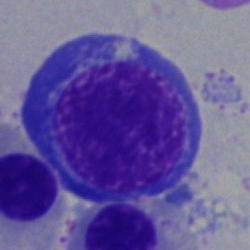 Impression — nucleated red blood cell.